Single-cell crop · bone marrow smear · 40× oil immersion.
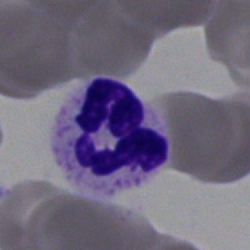
Morphology → segmented neutrophil.